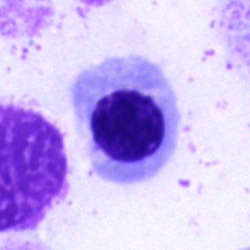

Blast cell.